250×250 · bone marrow smear.
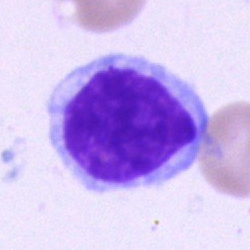 {"cell_type": "lymphocyte", "lineage": "lymphoid"}